Bone marrow aspirate smear — 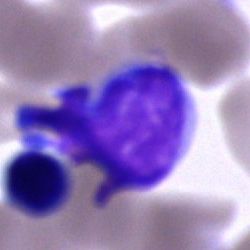This is a lymphocyte.